May-Grünwald-Giemsa stain · bone marrow aspirate smear:
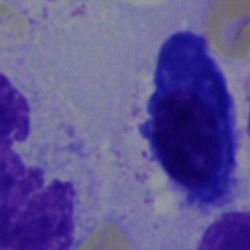

Impression — artefact.